Image size 250×250. 40× objective, oil immersion. Bone marrow smear — 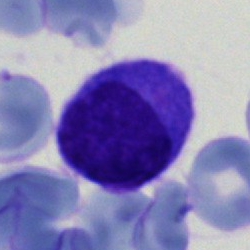

The classification is blast cell.